MGG-stained; bone marrow aspirate smear: 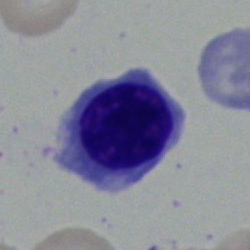Specimen: bone marrow smear.
Cell type: nucleated red blood cell.